May-Grünwald-Giemsa/Pappenheim stain; brightfield microscopy, 40× oil immersion; bone marrow smear:
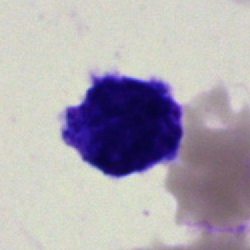 Blast.